Bone marrow smear — 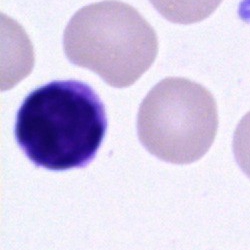 Morphology — lymphocyte.